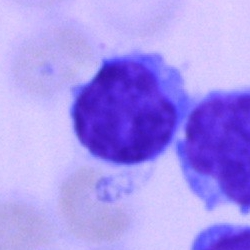Morphology consistent with a lymphocyte.